Image size 250×250; bone marrow smear; MGG-stained
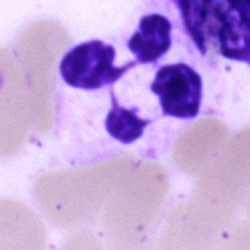Morphology — segmented neutrophil.